Bone marrow aspirate smear
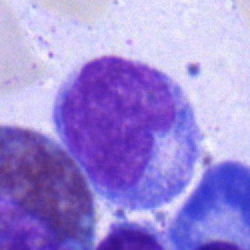
Q: What is the morphological classification of this cell?
A: Monocyte.